Peripheral blood smear. May-Grünwald-Giemsa-stained. Image size 360×363:
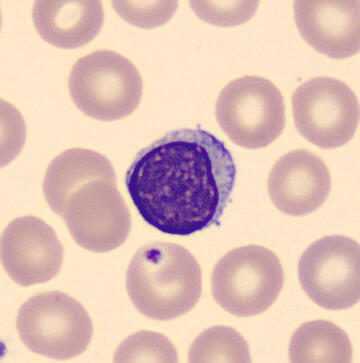
Specimen: peripheral blood smear.
Cell: lymphocyte.